Peripheral blood smear — 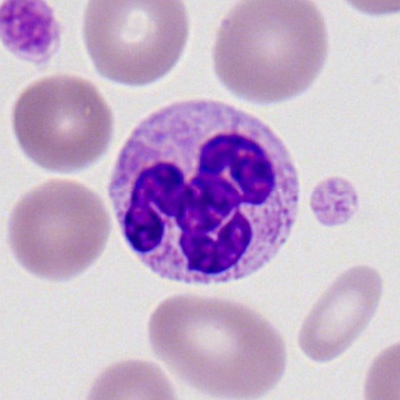 Cell = neutrophil (segmented).